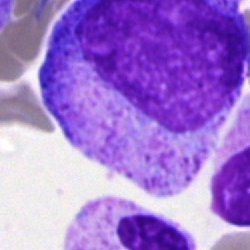Cell type = promyelocyte.